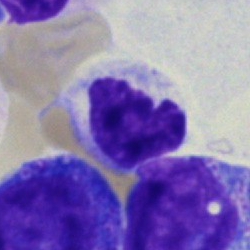

The classification is unidentifiable cell.